Bone marrow aspirate smear: 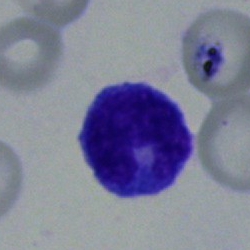

Q: What type of cell is this?
A: It is a monocyte.